Bone marrow smear · 40× objective, oil immersion — 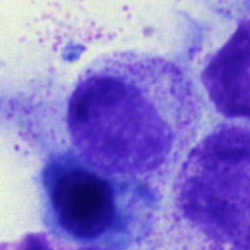 Impression — myelocyte.